May-Grünwald-Giemsa/Pappenheim stain. Bone marrow smear:
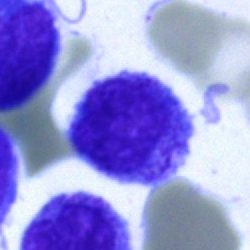
{"cell_type": "blast cell"}